40× oil immersion · bone marrow smear.
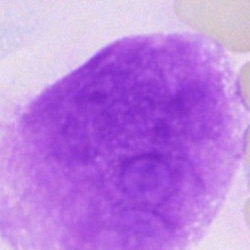

Morphology consistent with an artifact.